Bone marrow aspirate smear. Brightfield, 40× oil-immersion objective. Pappenheim-stained:
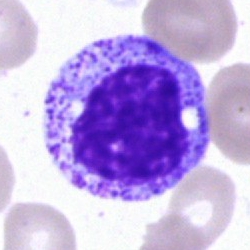 Classification = myelocyte.